Bone marrow aspirate smear.
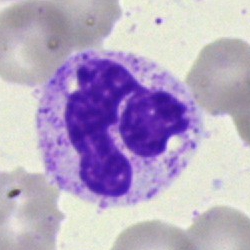 Classification: neutrophil (segmented).